Bone marrow aspirate smear:
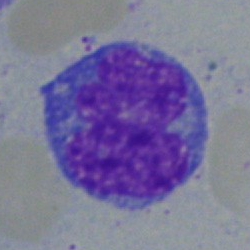 Morphological class — monocyte.